Peripheral blood film
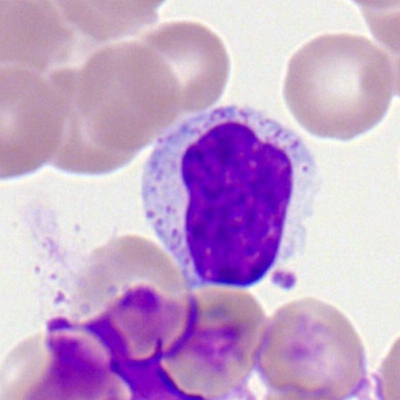Cell at the center identified as a typical lymphocyte.